Bone marrow aspirate smear: 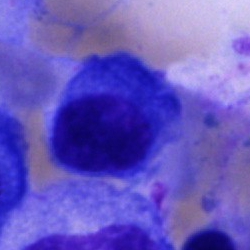

Q: What type of cell is this?
A: It is a plasmacyte.